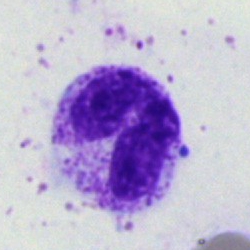
{"cell_type": "band neutrophil", "lineage": "myeloid"}